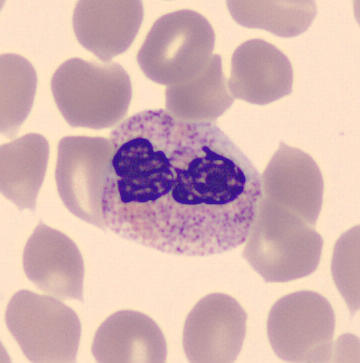
Identified as a segmented neutrophil.